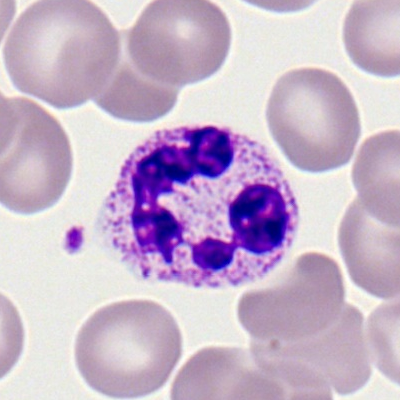
The cell shown is a segmented neutrophil.